400×400 px · peripheral blood smear · Romanowsky stain:
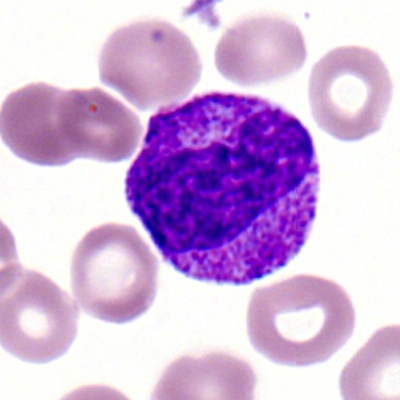

Cell = stab cell.